40× oil immersion. Bone marrow smear — 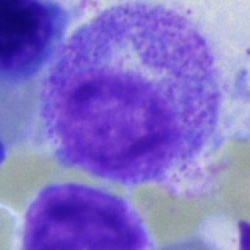 Specimen: bone marrow smear.
Morphological class: myelocyte.
Lineage: myeloid.